40× objective, oil immersion. Bone marrow smear — 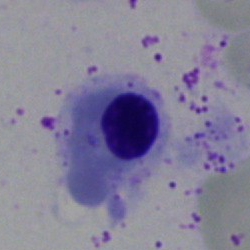

Showing a normoblast.